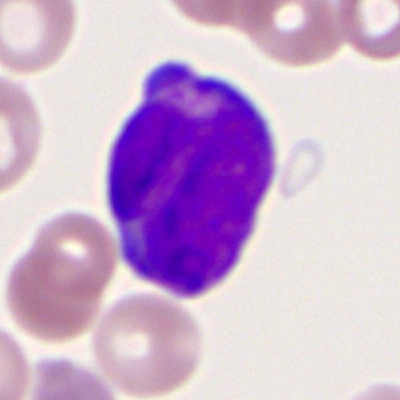

Morphology — myeloblast.